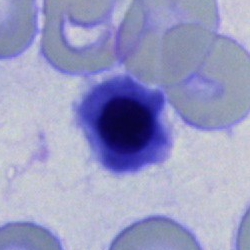 Specimen: bone marrow aspirate smear.
Cell: nucleated red blood cell.